Bone marrow aspirate smear:
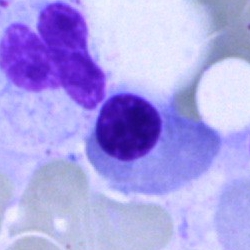A nucleated red cell.